Bone marrow aspirate smear · 40× oil immersion · field centered on one cell:
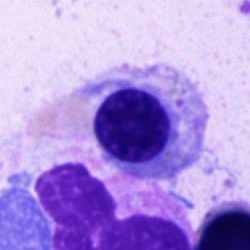

Cell = erythroblast.